Brightfield microscopy, 40× oil immersion · bone marrow aspirate smear.
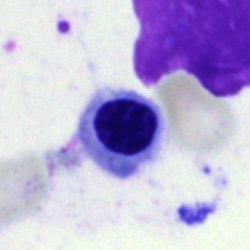An erythroblast.